Bone marrow aspirate smear; 250×250 px
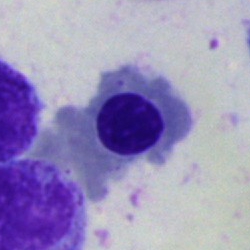Cell type — nucleated red cell.